May-Grünwald-Giemsa stain · bone marrow aspirate smear: 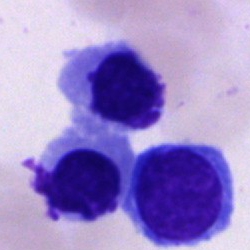
The morphological class is unidentifiable cell.